Pappenheim-stained · 250 by 250 pixels · bone marrow smear: 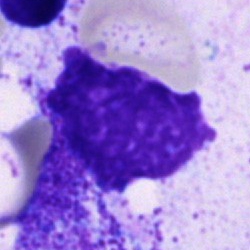 Morphology consistent with an artefact.